Bone marrow aspirate smear: 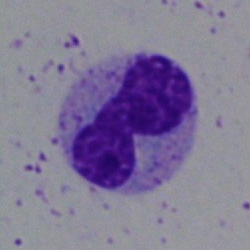

Segmented neutrophil.